Cell of interest centered in the field; bone marrow smear; MGG-stained:
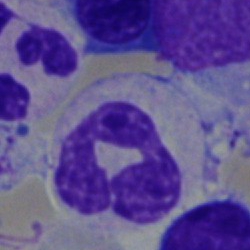 The cell shown is a neutrophil (band).